Single-cell crop; bone marrow aspirate smear; 40× oil immersion — 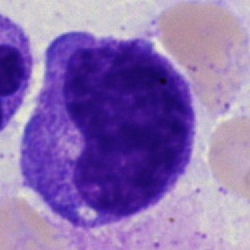{"cell_type": "metamyelocyte"}